Bone marrow aspirate smear.
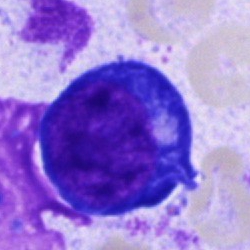Cell at the center identified as a pronormoblast.